Bone marrow smear
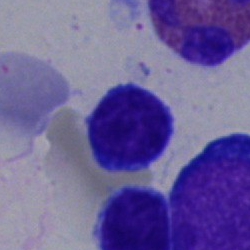Morphology — lymphocyte.